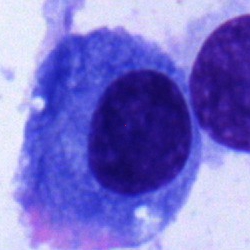 The morphological class is plasmacyte.